Bone marrow aspirate smear · May-Grünwald-Giemsa stain:
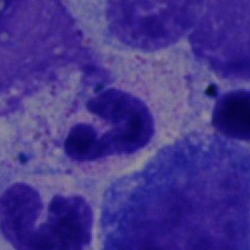

A neutrophil (segmented).